Bone marrow smear: 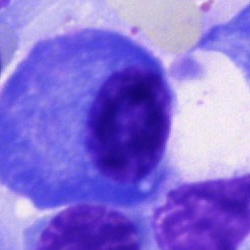Q: Identify the cell.
A: A plasma cell.